Bone marrow smear: 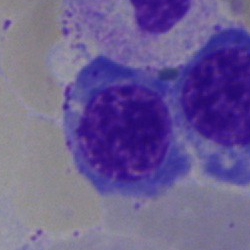Specimen: bone marrow aspirate smear.
Classification: nucleated red blood cell.
Lineage: erythroid.